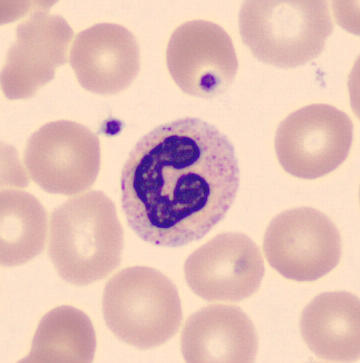

The cell shown is a segmented neutrophil.